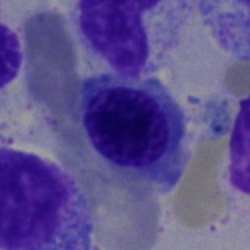 A nucleated red cell on a bone marrow smear.